250 by 250 pixels · bone marrow aspirate smear: 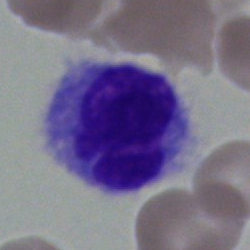

The cell shown is a monocyte.